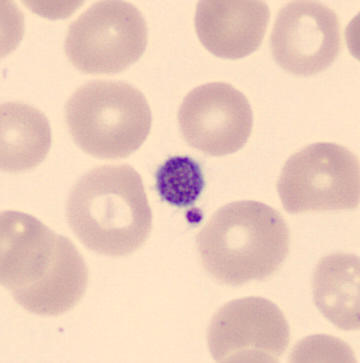

Image: Image size 360×363. Peripheral blood smear.
Morphology consistent with a platelet (thrombocyte).